MGG-stained; bone marrow smear — 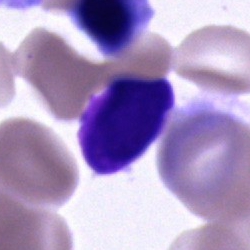

This is an unidentifiable cell.